Bone marrow smear:
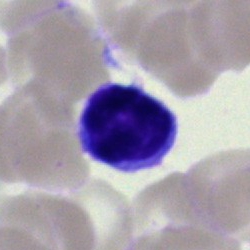Q: What type of cell is this?
A: It is a lymphocyte.